Bone marrow smear: 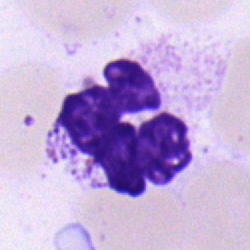
Morphology consistent with a neutrophil (segmented).